Bone marrow aspirate smear.
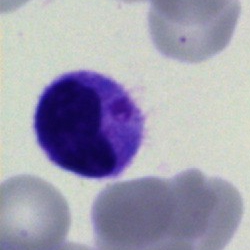

Morphology — lymphocyte.